250×250 px. Bone marrow smear.
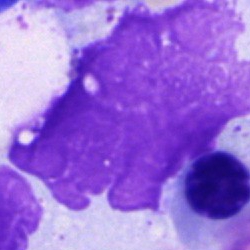Q: What is shown here?
A: This is an artefact.